Bone marrow aspirate smear:
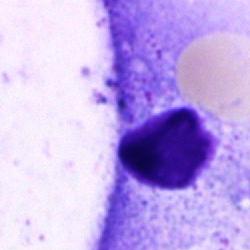

Cell type: artefact.